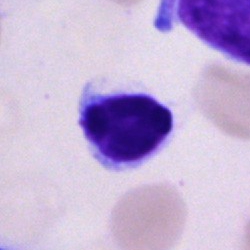

Single-cell crop from a bone marrow smear: lymphocyte.